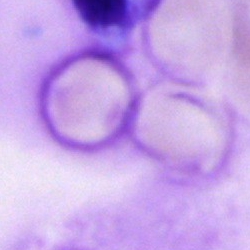Showing an artifact.